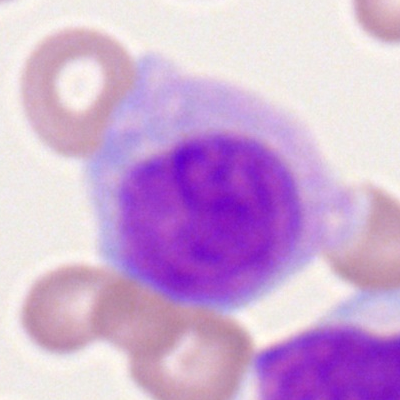
Q: What is the morphological classification of this cell?
A: It is a monocyte.